Bone marrow aspirate smear: 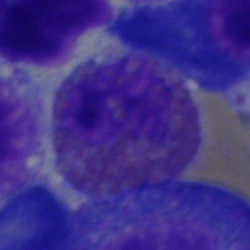
Cell at the center identified as an eosinophil.